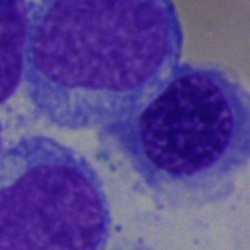
Morphology consistent with a nucleated red blood cell.